Bone marrow smear — 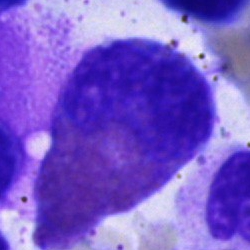
This is an eosinophilic granulocyte.